Peripheral blood smear: 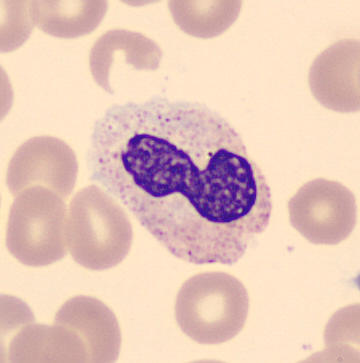Q: What is this?
A: It is a band neutrophil.